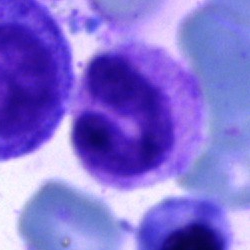

Specimen: bone marrow aspirate smear.
Morphological class: neutrophil (band).
Lineage: myeloid.